Bone marrow smear
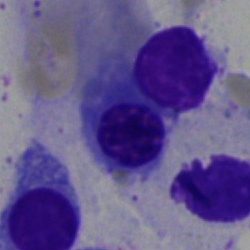Morphology consistent with a nucleated red blood cell.